Field centered on one cell; bone marrow aspirate smear: 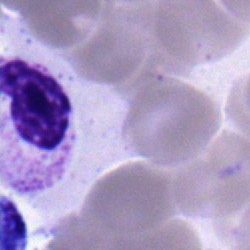

The cell type is polymorphonuclear neutrophil.